Bone marrow smear — 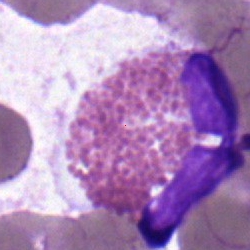Morphology consistent with an eosinophilic granulocyte.